250×250 px; bone marrow smear; MGG-stained:
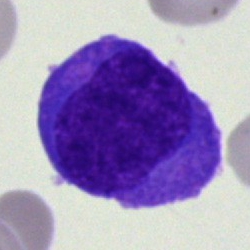 The cell shown is a blast.